May-Grünwald-Giemsa stain. Bone marrow smear — 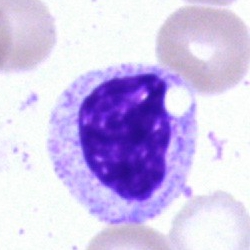
Specimen: bone marrow aspirate smear.
Morphological class: myelocyte.